Bone marrow aspirate smear: 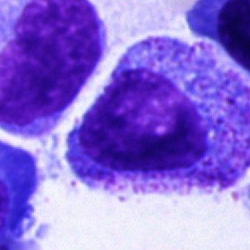Q: Identify the cell.
A: A progranulocyte.